MGG-stained · bone marrow aspirate smear:
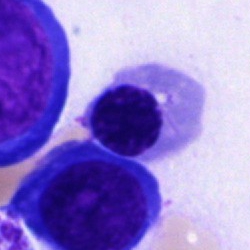The cell shown is an erythroblast.